Bone marrow smear: 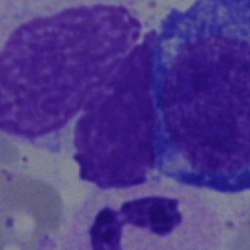Showing an artefact.